Bone marrow smear. Field centered on one cell — 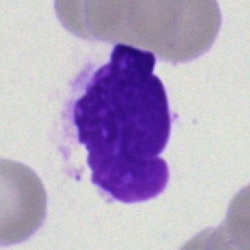

This is an artifact.